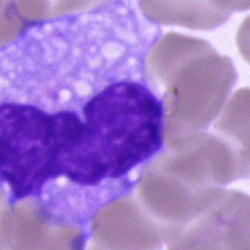 Q: Identify the cell.
A: A monocyte.